Bone marrow aspirate smear
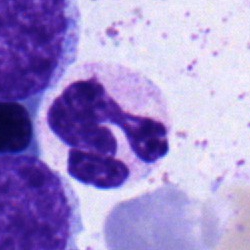

{"cell_type": "neutrophil (segmented)", "lineage": "myeloid"}